Bone marrow smear.
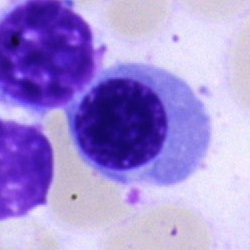The cell is normoblast.